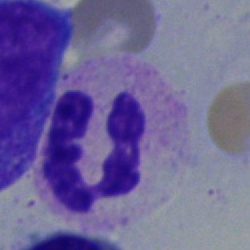 Single-cell crop from a bone marrow smear: polymorphonuclear neutrophil.